Peripheral blood film: 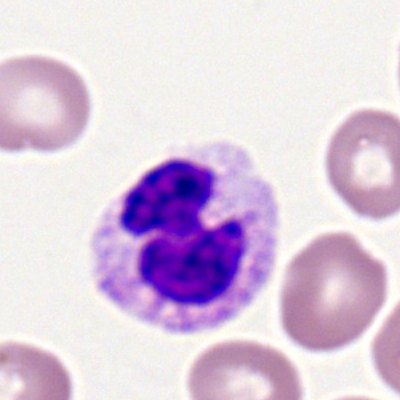 Morphology → polymorphonuclear neutrophil.